Bone marrow smear: 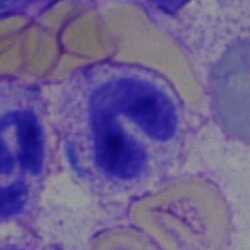 Morphological class: band-form neutrophil.